Peripheral blood smear — 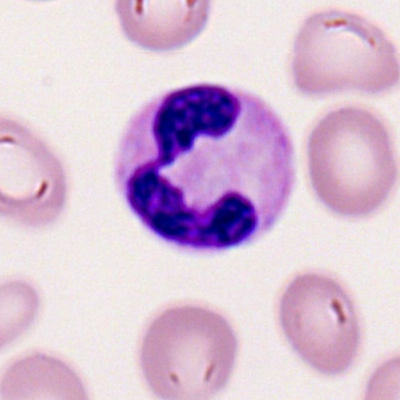 Impression → segmented neutrophil.